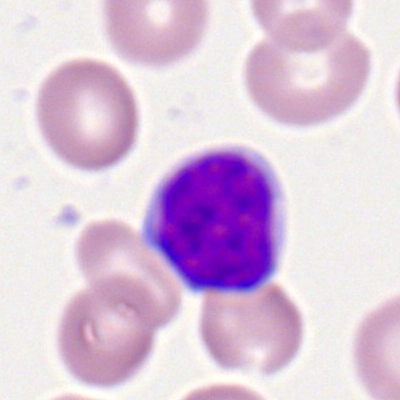

Cell at the center identified as a lymphocyte.